100× oil immersion. Peripheral blood film: 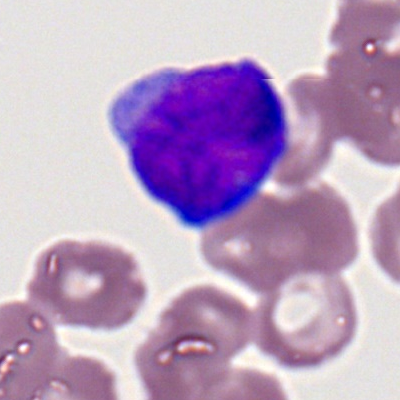Q: Which cell type is shown here?
A: It is a myeloblast.